MGG-stained; bone marrow aspirate smear.
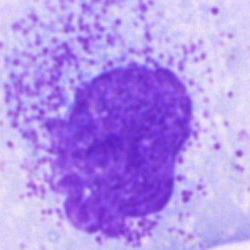

Morphological class — artifact.